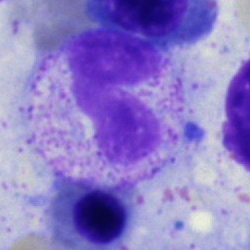

Q: What type of cell is this?
A: This is a neutrophil (band).